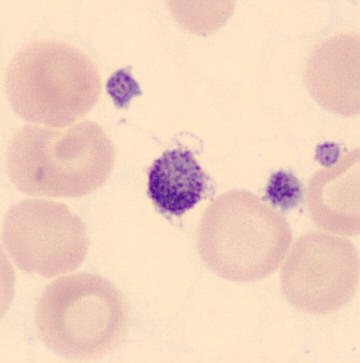

The classification is platelet (thrombocyte).
Peripheral blood smear; 360×363.